250×250 · bone marrow smear.
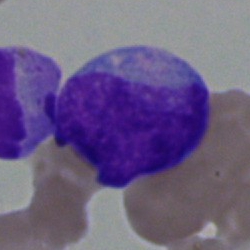Classification = blast.